Image size 250×250 · bone marrow aspirate smear:
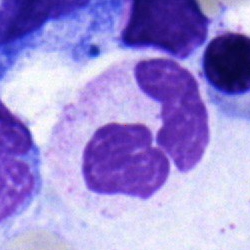
Cell at the center identified as a segmented neutrophil.